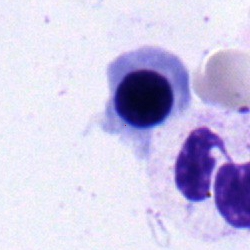Classification = nucleated red blood cell.